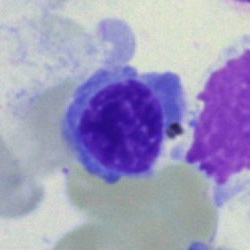
Bone marrow aspirate smear, cell at the center — nucleated red cell.